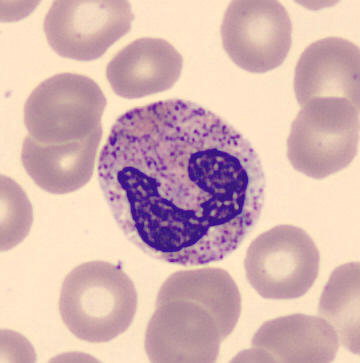
Specimen: peripheral blood smear.
Cell: polymorphonuclear neutrophil.
Lineage: myeloid.
Automated cell imaging (CellaVision DM96); single-cell crop.